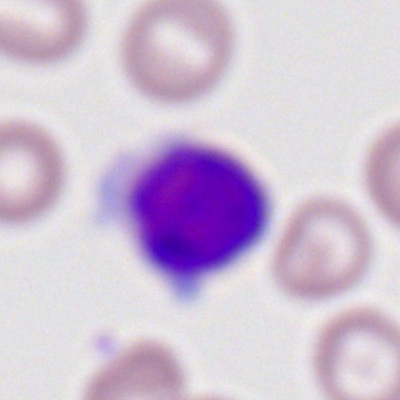

Morphological class: lymphocyte.